Bone marrow smear · brightfield microscopy, 40× oil immersion:
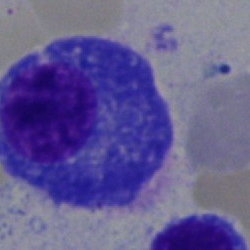

Classification — plasmacyte.